250×250 px. Bone marrow aspirate smear. Cell of interest centered in the field:
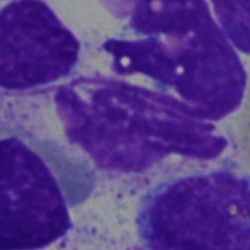
Specimen: bone marrow aspirate smear.
Morphological class: artefact.